Bone marrow aspirate smear: 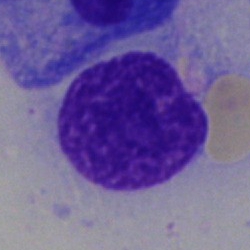

Q: What is shown here?
A: It is an artifact.